Peripheral blood smear: 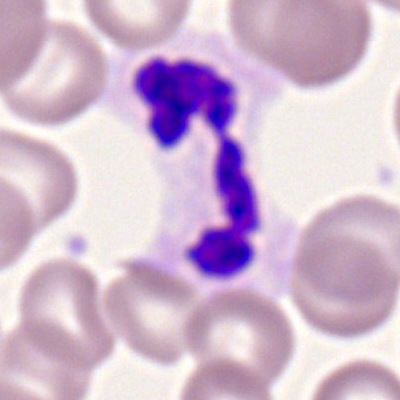 The morphological class is segmented neutrophil.